Peripheral blood film — 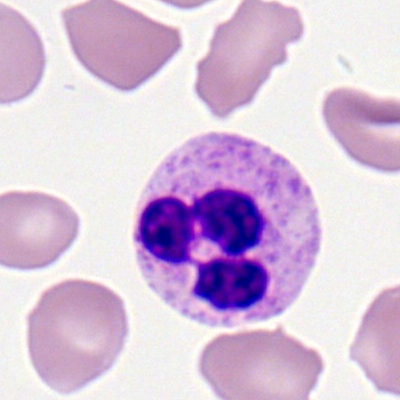
A segmented neutrophil.